Bone marrow smear.
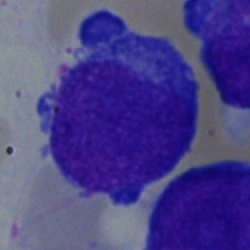

Morphological class: blast.